Bone marrow smear.
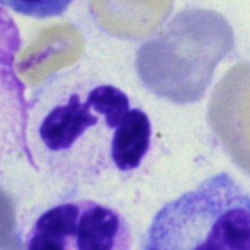 Q: What is shown here?
A: It is a polymorphonuclear neutrophil.